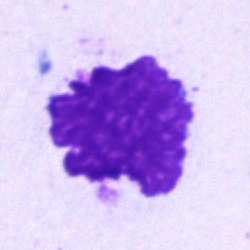
Specimen: bone marrow smear.
Morphological class: artifact.